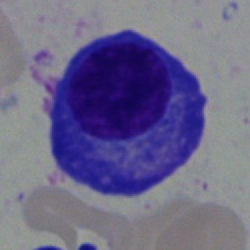

A plasmacyte.